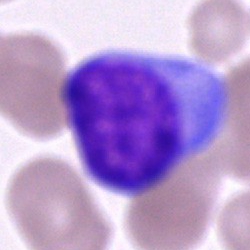Specimen: bone marrow aspirate smear.
Classification: blast cell.